Cell of interest centered in the field; 250×250; bone marrow aspirate smear — 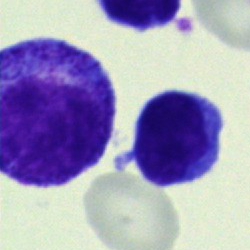
Impression → lymphocyte.